Bone marrow aspirate smear: 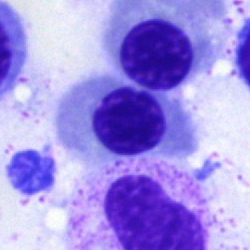Basophilic granulocyte.